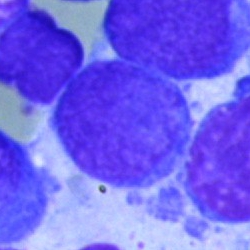The cell type is blast cell.